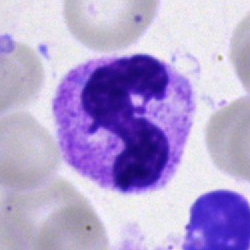 Morphology consistent with a stab cell.